100× oil immersion · peripheral blood film · Romanowsky-stained — 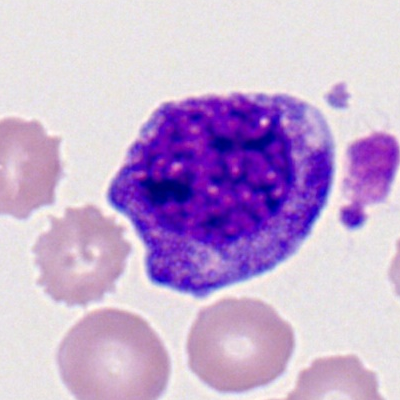 Showing a promyelocyte.